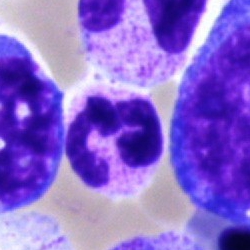

Morphological class: neutrophil (segmented).